Bone marrow smear.
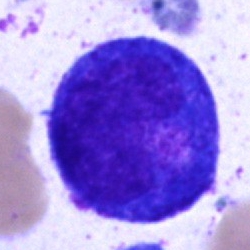
{"cell_type": "promyelocyte", "lineage": "myeloid"}